Bone marrow aspirate smear:
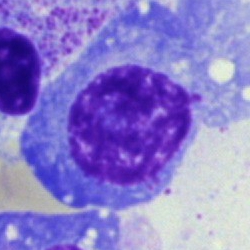
The cell shown is a plasmacyte.